40× oil immersion. Image size 250×250. Bone marrow aspirate smear:
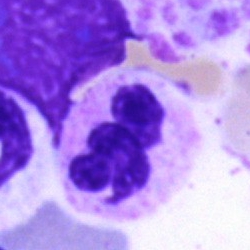Classification — segmented neutrophil.